Bone marrow aspirate smear:
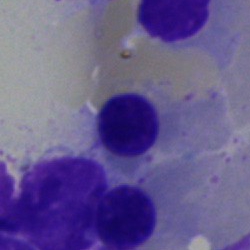

Q: Which cell type is shown here?
A: It is a normoblast.